Bone marrow aspirate smear. MGG-stained. 40× oil immersion:
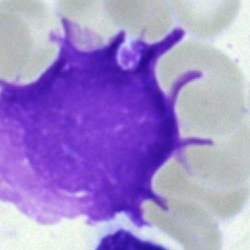

Q: What is shown here?
A: Artifact.